Bone marrow smear. Single-cell crop. 40× oil immersion.
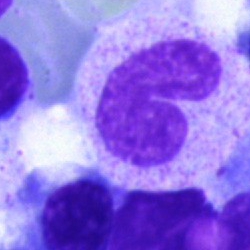

{"cell_type": "stab cell", "lineage": "myeloid"}